Bone marrow aspirate smear.
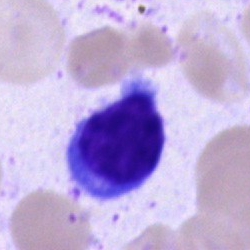

Morphological class: lymphocyte.